Bone marrow aspirate smear; cropped around one cell: 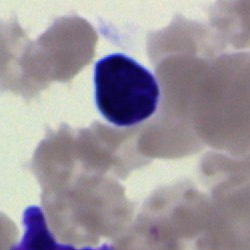 Impression — artefact.